Peripheral blood smear; cell of interest centered in the field
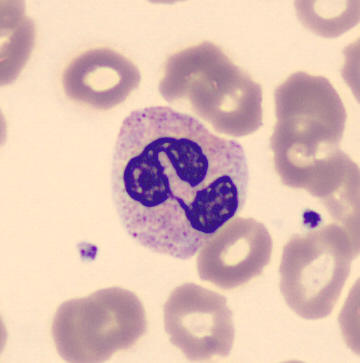Classification: neutrophil (segmented).